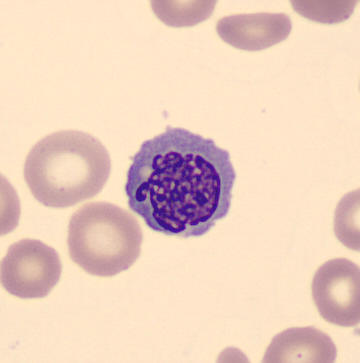
Morphological class = normoblast.